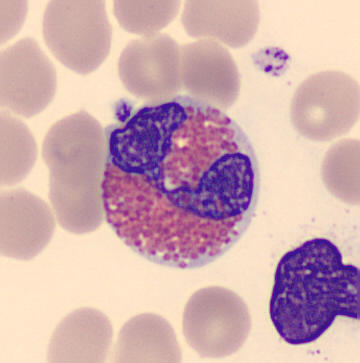 Preparation: Peripheral blood smear.

Cell type — eosinophilic granulocyte.